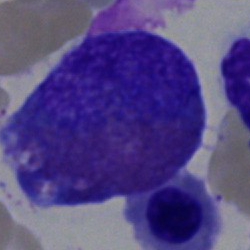
Morphological class: eosinophilic granulocyte.